CellaVision DM96 digital cell image; peripheral blood smear; 360 by 363 pixels — 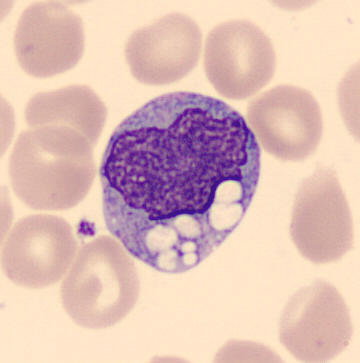 Classification: monocyte.